Peripheral blood smear.
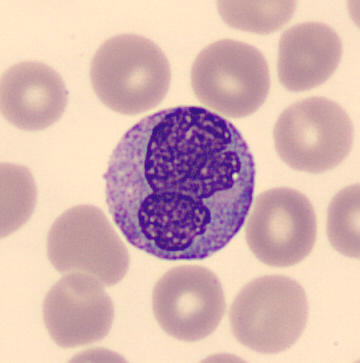
The morphological class is monocyte.